Bone marrow smear.
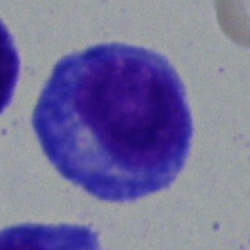Specimen: bone marrow smear.
Cell type: promyelocyte.
Lineage: myeloid.